Bone marrow smear.
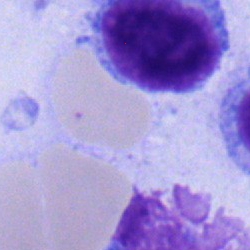Morphology → lymphocyte.